Bone marrow smear
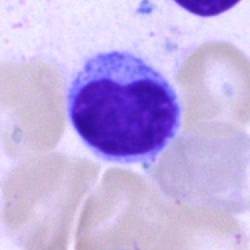{"cell_type": "lymphocyte", "lineage": "lymphoid"}